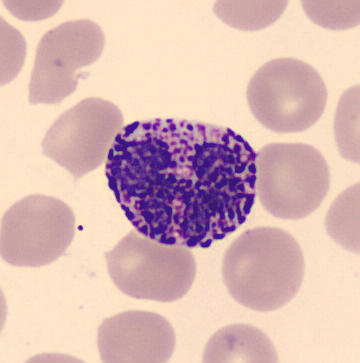
Classification: basophilic granulocyte.